Bone marrow aspirate smear
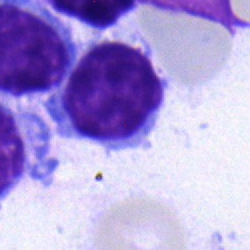 Cell: lymphocyte.